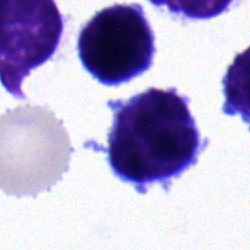 Classification: lymphocyte.